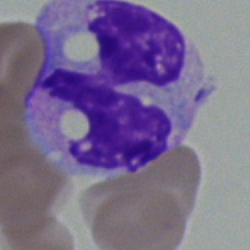 The cell is monocyte.